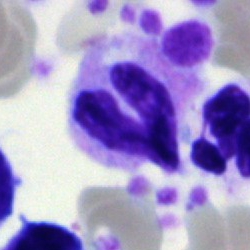 Bone marrow aspirate smear, cell at the center — band neutrophil.